250×250 px; bone marrow smear — 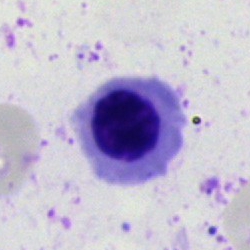A normoblast.